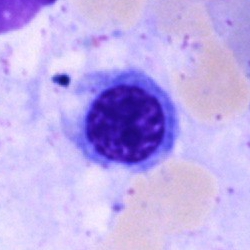Cell type — nucleated red blood cell.